Bone marrow smear.
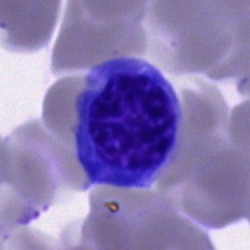
The cell shown is a normoblast.